Single-cell crop. Bone marrow aspirate smear:
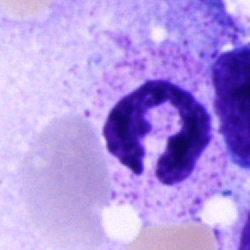
{"cell_type": "neutrophil (segmented)", "lineage": "myeloid"}